Bone marrow aspirate smear.
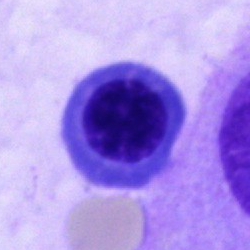
Cell at the center identified as an erythroblast.